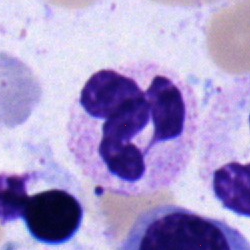
Morphological class: polymorphonuclear neutrophil.